Peripheral blood smear.
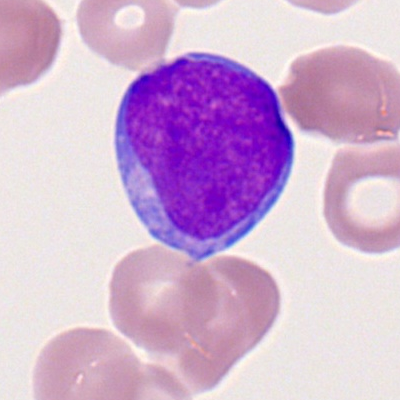Cell at the center identified as a myeloid blast.